Bone marrow smear. Image size 250×250:
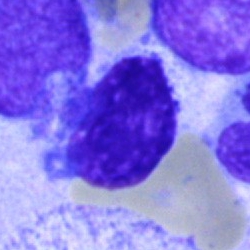Specimen: bone marrow smear.
Cell type: artefact.